Bone marrow smear:
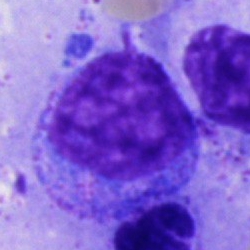

Cell: promyelocyte.